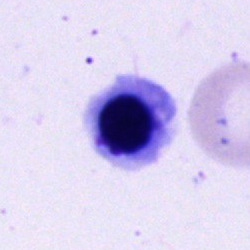

Q: Identify the cell.
A: It is a nucleated red cell.